250 by 250 pixels; bone marrow smear: 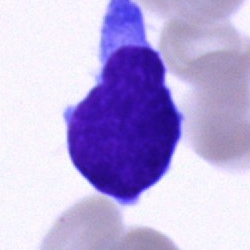 Q: What is shown here?
A: Artefact.